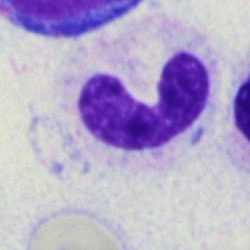

Q: What is the morphological classification of this cell?
A: A band neutrophil.